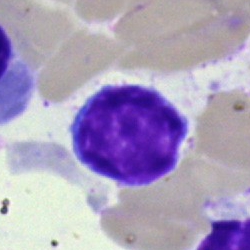

A lymphocyte.